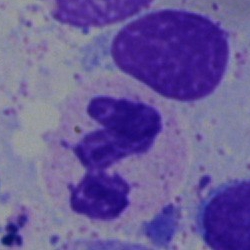Bone marrow aspirate smear, cell at the center — segmented neutrophil.